Bone marrow smear: 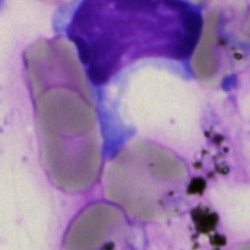
The cell type is artifact.